40× objective, oil immersion · bone marrow aspirate smear.
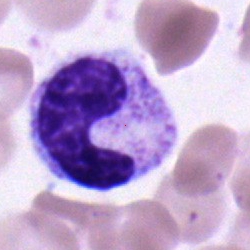

Morphological class = proerythroblast.